Peripheral blood film:
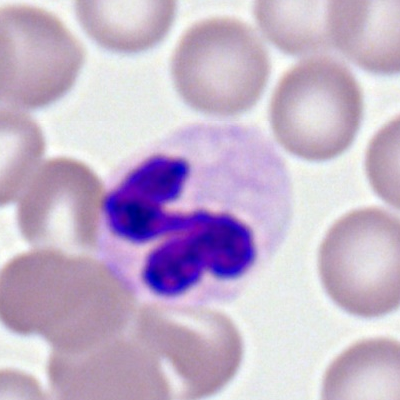Q: What is the morphological classification of this cell?
A: It is a neutrophil (segmented).